Bone marrow smear. Field centered on one cell. MGG-stained.
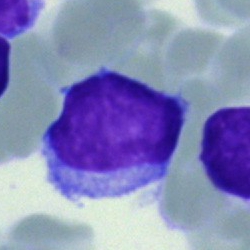Q: Which cell type is shown here?
A: This is a lymphocyte.